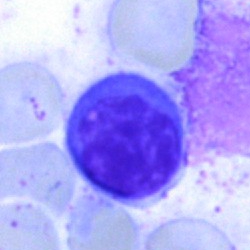

Morphology → lymphocyte.